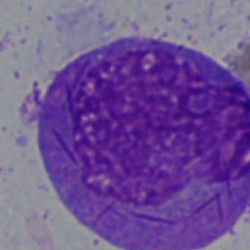Classification — faggot cell.